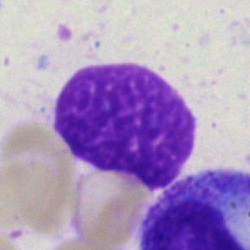 Single-cell crop from a bone marrow smear: artifact.